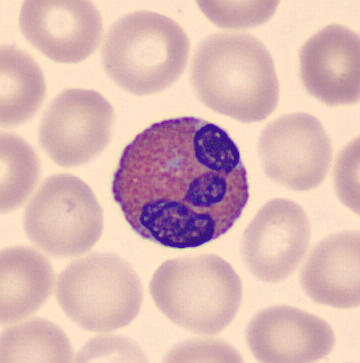

The morphological class is eosinophil.

Peripheral blood smear.